Peripheral blood smear — 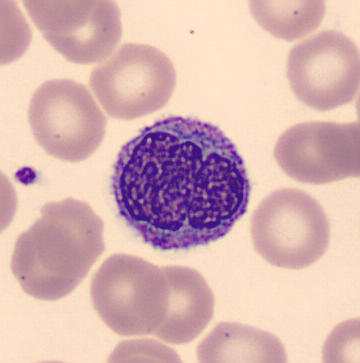Morphological class: monocyte.